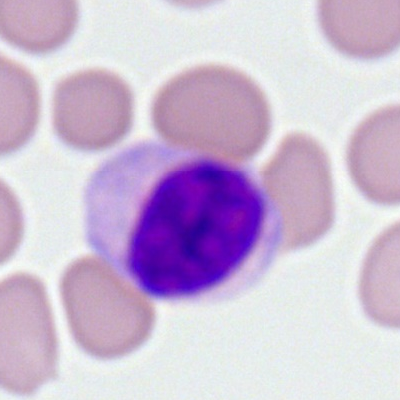

Peripheral blood smear showing a typical lymphocyte.